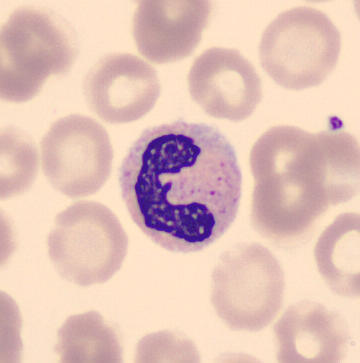

Identified as a stab cell.
Acquisition: Peripheral blood film.